250 by 250 pixels · bone marrow smear:
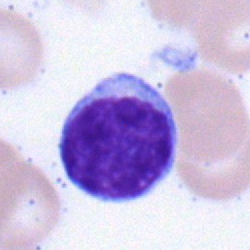

This is a lymphocyte.